250×250; brightfield microscopy, 40× oil immersion; bone marrow aspirate smear — 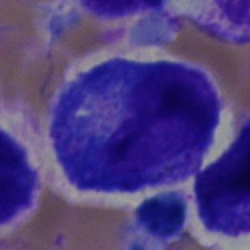Classification = promyelocyte.